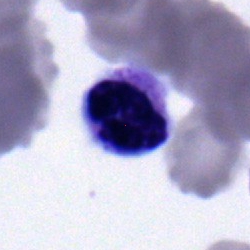 Q: What type of cell is this?
A: This is a segmented neutrophil.